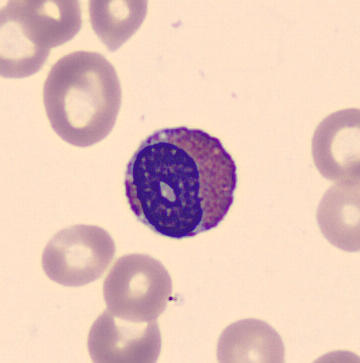

Acquisition: Peripheral blood smear.

The classification is eosinophil.